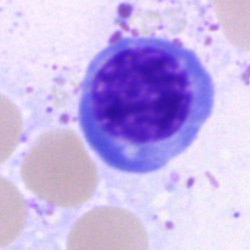 Bone marrow smear showing a nucleated red cell.